Bone marrow aspirate smear. Brightfield microscopy, 40× oil immersion
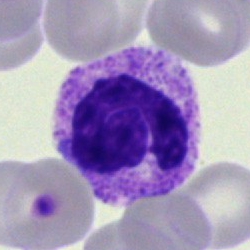 Morphological class = neutrophil (segmented).